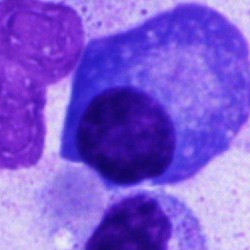
Morphological class: plasma cell.